Bone marrow aspirate smear · brightfield microscopy, 40× oil immersion · image size 250×250 — 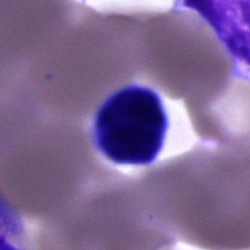Morphology → unidentifiable cell.